Bone marrow smear: 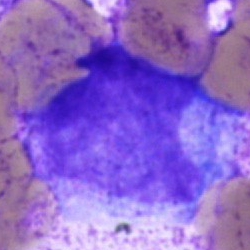 Q: Identify the cell.
A: This is a promyelocyte.